Bone marrow aspirate smear: 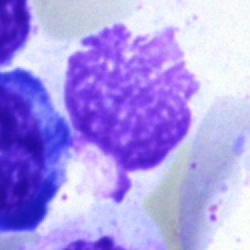This is an artefact.